Romanowsky stain. 100× oil immersion, 14.14 px/µm. Peripheral blood smear
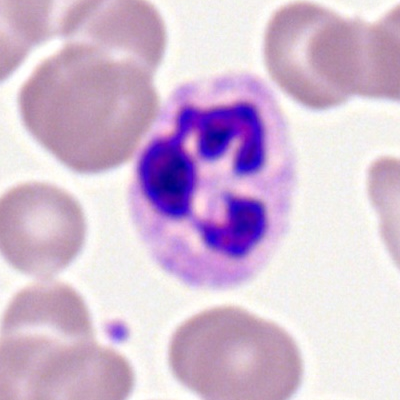

The cell shown is a segmented neutrophil.